Bone marrow aspirate smear — 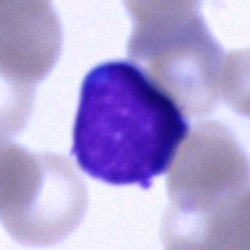 Cell — lymphocyte.